Brightfield, 40× oil-immersion objective. Bone marrow aspirate smear: 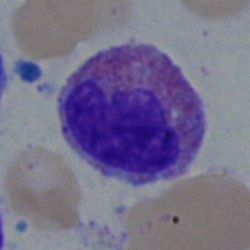

Eosinophilic granulocyte.